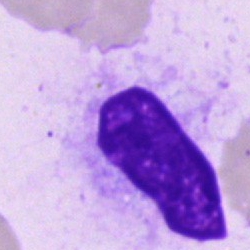
Specimen: bone marrow smear.
Cell type: artifact.